Bone marrow smear. Brightfield, 40× oil-immersion objective. 250×250: 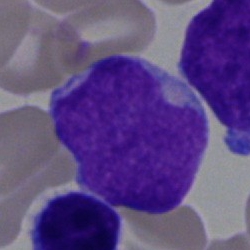
Classification: blast.